Bone marrow aspirate smear:
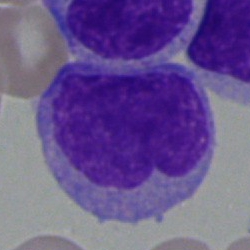The cell shown is a monocyte.